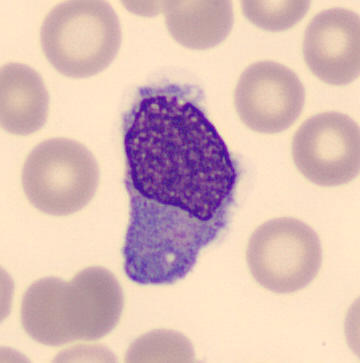Peripheral blood film. MGG stain.
{"cell_type": "monocyte"}